Field centered on one cell · bone marrow smear — 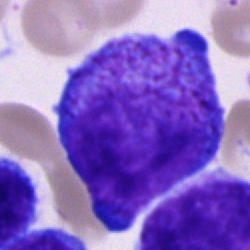Specimen: bone marrow smear.
Classification: promyelocyte.
Lineage: myeloid.